Bone marrow aspirate smear.
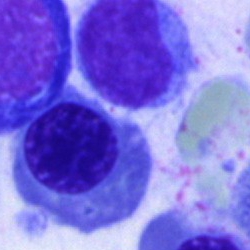

The cell type is nucleated red cell.